M8 digital microscope (Precipoint), 100× oil immersion · peripheral blood smear: 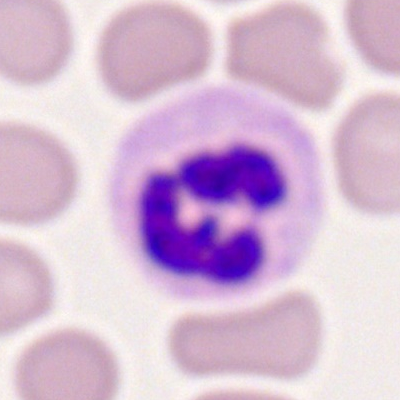 Q: What is the morphological classification of this cell?
A: A polymorphonuclear neutrophil.